Bone marrow aspirate smear; single-cell crop; Pappenheim-stained:
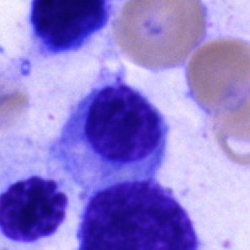 A nucleated red blood cell.